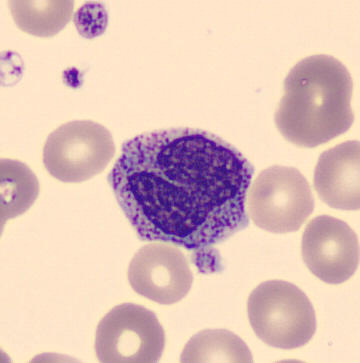

Cell type — myelocyte.
Image: Peripheral blood film.